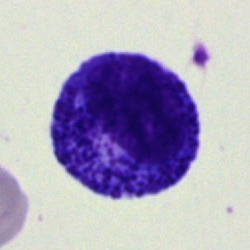Showing a progranulocyte.